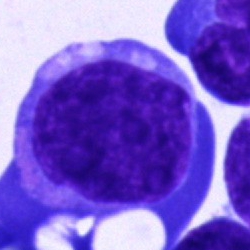
The morphological class is blast.